May-Grünwald-Giemsa/Pappenheim stain · bone marrow aspirate smear — 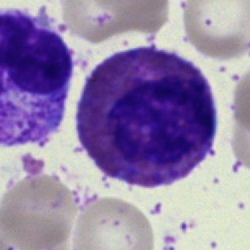Morphological class — eosinophil.